Bone marrow aspirate smear; brightfield microscopy, 40× oil immersion
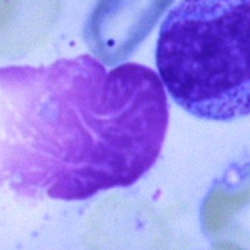Cell type = artefact.